Bone marrow smear.
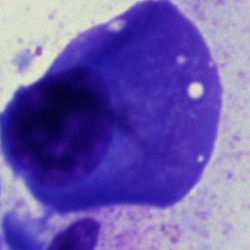Cell type = plasma cell.